Bone marrow aspirate smear; May-Grünwald-Giemsa stain: 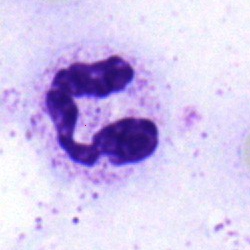 Q: Identify the cell.
A: This is a neutrophil (segmented).